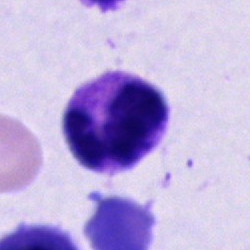{"cell_type": "neutrophil (segmented)"}